Bone marrow smear.
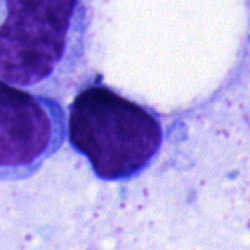

Morphology consistent with a lymphocyte.